Bone marrow smear.
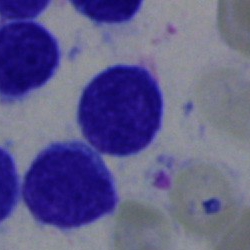

Showing a lymphocyte.